Bone marrow smear
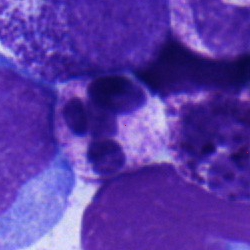

This is a segmented neutrophil.